250×250; bone marrow smear
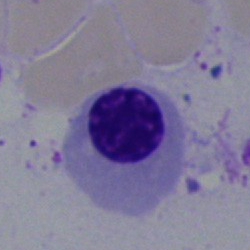
Cell type — erythroblast.